Bone marrow aspirate smear
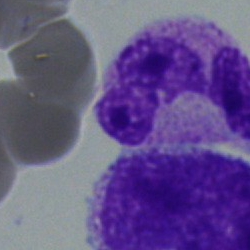Q: What is shown here?
A: Segmented neutrophil.